Bone marrow aspirate smear: 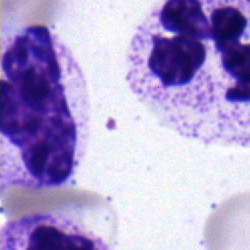

Q: What type of cell is this?
A: This is a neutrophil (band).